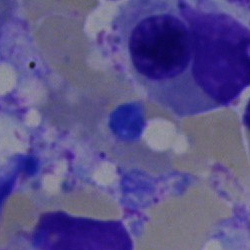

Cell — normoblast.